Bone marrow aspirate smear
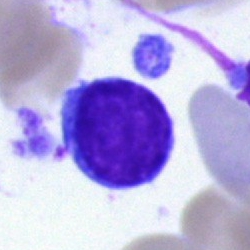

Classification — lymphocyte.